Pappenheim-stained · bone marrow aspirate smear — 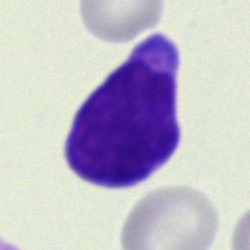 Q: What type of cell is this?
A: A lymphocyte.